Bone marrow smear; 250×250 px
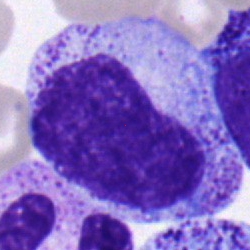Cell = metamyelocyte.